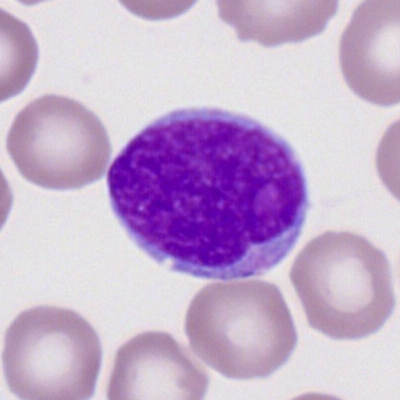{"cell_type": "myeloblast", "lineage": "myeloid"}